MGG-stained. Bone marrow smear — 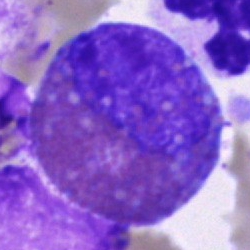 Specimen: bone marrow aspirate smear.
Classification: eosinophilic granulocyte.